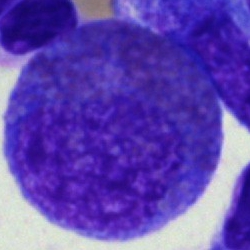 Q: Which cell type is shown here?
A: An eosinophilic granulocyte.